Bone marrow aspirate smear
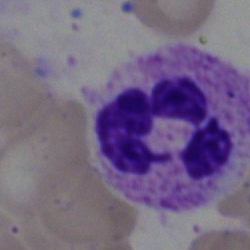 {"cell_type": "segmented neutrophil", "lineage": "myeloid"}